Bone marrow smear. MGG-stained
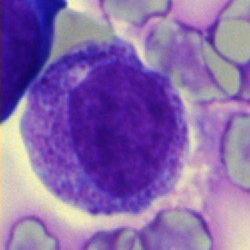
Cell at the center identified as a progranulocyte.